Cropped around one cell. Bone marrow smear:
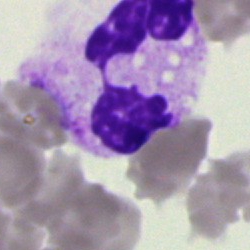

Impression → segmented neutrophil.